Bone marrow smear. Brightfield microscopy, 40× oil immersion: 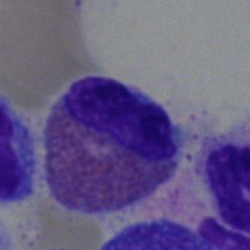
An eosinophil.